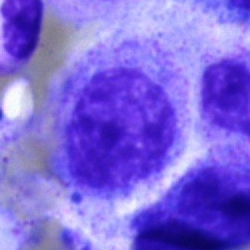Q: Which cell type is shown here?
A: It is a myelocyte.